Bone marrow smear
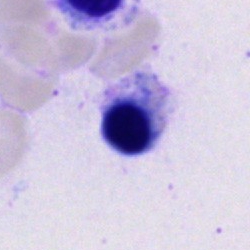

Cell type: erythroblast.